Bone marrow smear. 40× objective, oil immersion. Cropped around one cell
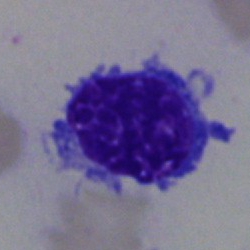

Q: What is shown here?
A: Nucleated red cell.